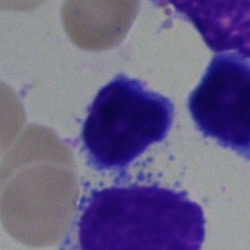

Morphological class = lymphocyte.